Bone marrow aspirate smear. May-Grünwald-Giemsa stain. Image size 250×250.
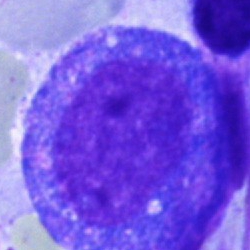

Q: What type of cell is this?
A: It is a progranulocyte.